Brightfield microscopy, 40× oil immersion · bone marrow smear.
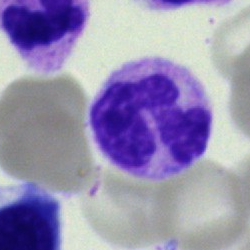
Q: Identify the cell.
A: Polymorphonuclear neutrophil.